Bone marrow aspirate smear: 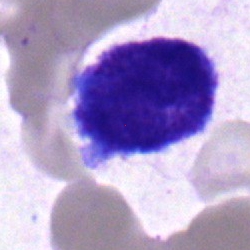
Morphological class = blast.